Bone marrow smear:
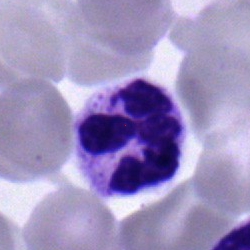
The cell shown is a polymorphonuclear neutrophil.